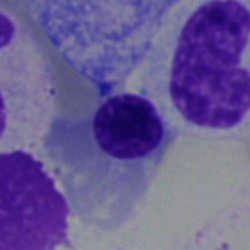
The cell is nucleated red blood cell.